Bone marrow aspirate smear · 40× oil immersion — 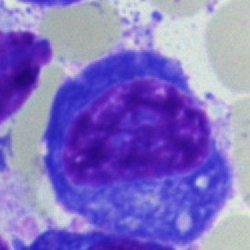

Cell at the center identified as a plasmacyte.